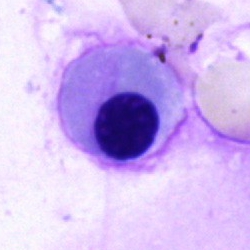 Cell — erythroblast.